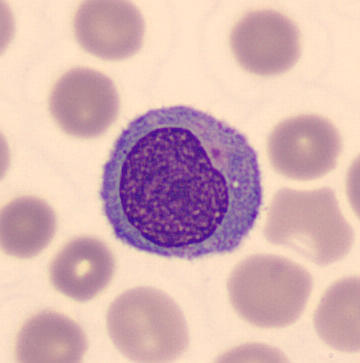 Identified as a monocyte.
Image: Imaged on a CellaVision DM96 analyser · peripheral blood film.